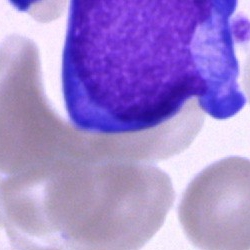

Specimen: bone marrow aspirate smear.
Cell type: blast.